Bone marrow aspirate smear — 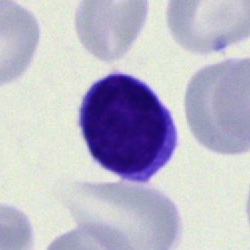

The classification is lymphocyte.